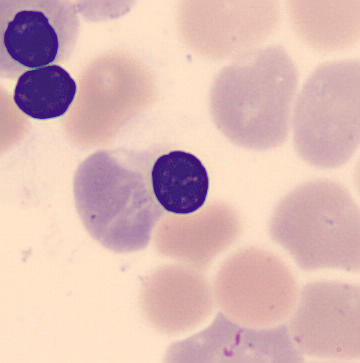
Classification — erythroblast.
Acquisition: CellaVision DM96. MGG stain. Peripheral blood film.